Single-cell crop; peripheral blood smear:
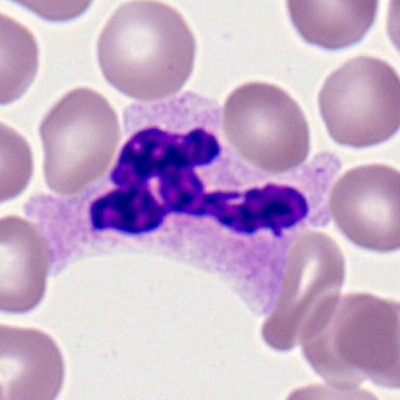 Morphological class = polymorphonuclear neutrophil.